Romanowsky-type stain; peripheral blood film; M8 digital microscope (Precipoint), 100× oil immersion: 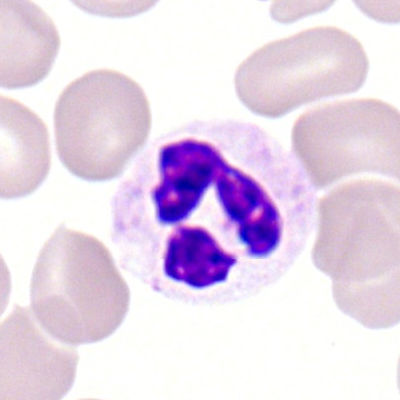 The cell is neutrophil (segmented).